Bone marrow aspirate smear — 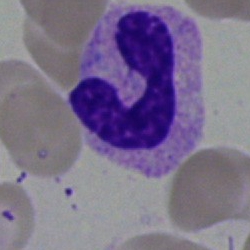
Q: What is the morphological classification of this cell?
A: A band-form neutrophil.